250 by 250 pixels. Bone marrow smear. 40× objective, oil immersion
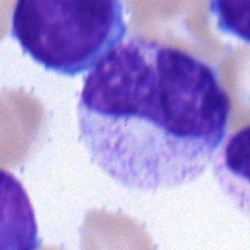
Classification — neutrophil (band).